Bone marrow smear — 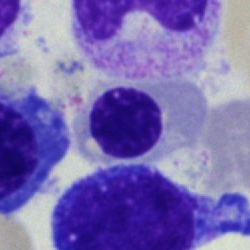
Cell type: nucleated red cell.